Field centered on one cell. Peripheral blood smear — 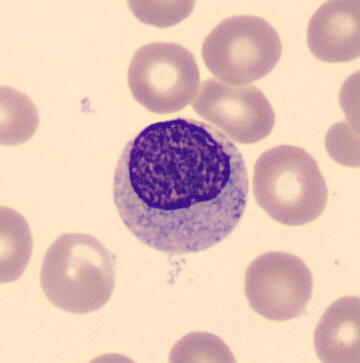Cell type: myelocyte.